Bone marrow aspirate smear · field centered on one cell:
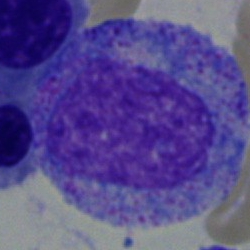
Q: What type of cell is this?
A: It is a progranulocyte.